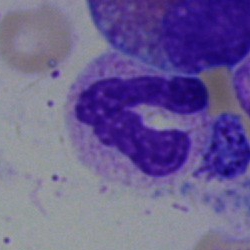
A neutrophil (segmented) on a bone marrow smear.